40× oil immersion; bone marrow smear — 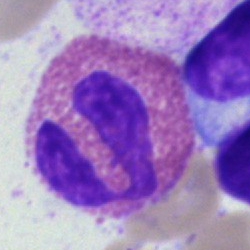 Morphological class — eosinophil.